Bone marrow smear. May-Grünwald-Giemsa stain
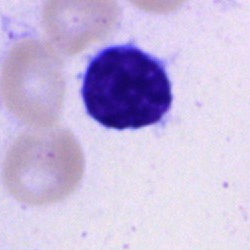Specimen: bone marrow smear.
Classification: lymphocyte.
Lineage: lymphoid.